Peripheral blood smear.
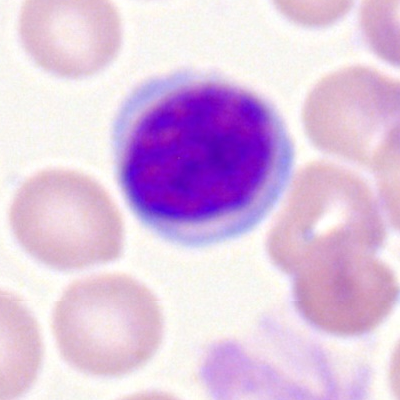

Morphology consistent with a typical lymphocyte.